Bone marrow aspirate smear; cell of interest centered in the field: 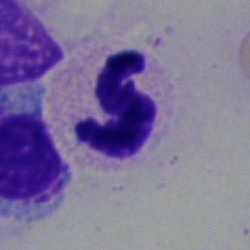 Specimen: bone marrow smear.
Classification: segmented neutrophil.